Bone marrow smear: 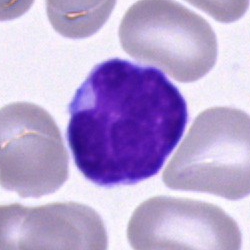Specimen: bone marrow smear.
Classification: lymphocyte.